Bone marrow smear — 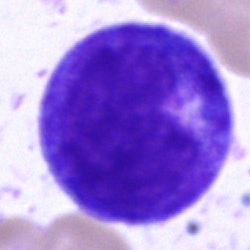

This is a progranulocyte.